Bone marrow smear — 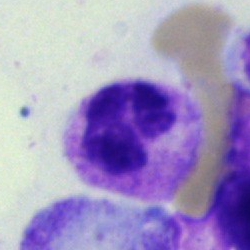Segmented neutrophil.